Bone marrow smear. Brightfield microscopy, 40× oil immersion — 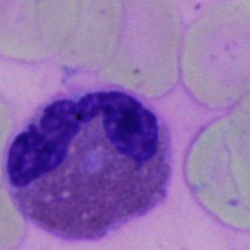Morphology → eosinophil.